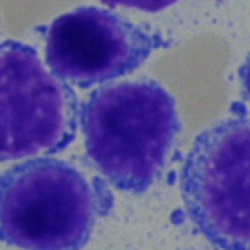The cell type is lymphocyte.